Bone marrow smear: 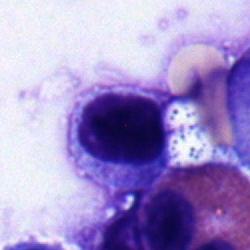

Cell type — myelocyte.